Bone marrow smear.
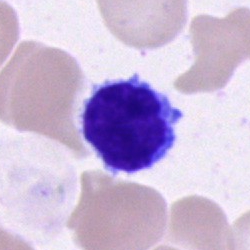 Lymphocyte.